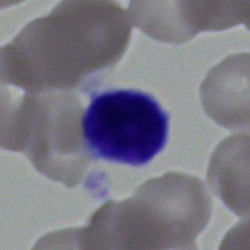A lymphocyte.